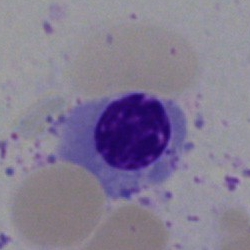
Single-cell crop from a bone marrow smear: nucleated red blood cell.